Image size 250×250. Bone marrow smear. Cell of interest centered in the field
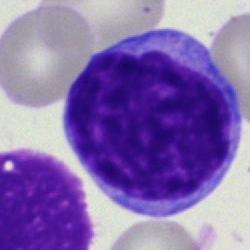
{"cell_type": "lymphocyte", "lineage": "lymphoid"}